Bone marrow smear. 40× objective, oil immersion — 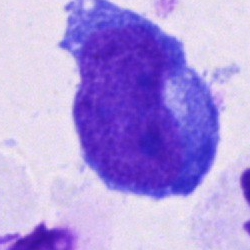 The classification is blast.